Brightfield, 40× oil-immersion objective; bone marrow smear:
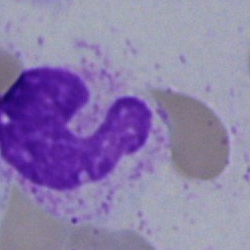

Specimen: bone marrow aspirate smear.
Morphological class: artifact.